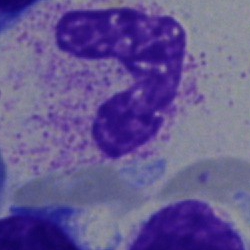Morphology — band neutrophil.